Cell of interest centered in the field; 40× objective, oil immersion; bone marrow aspirate smear:
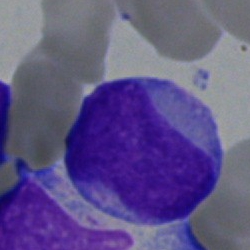

Morphology consistent with a blast cell.